Bone marrow aspirate smear:
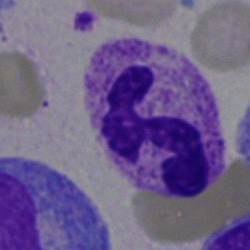 Cell type — polymorphonuclear neutrophil.